Bone marrow smear.
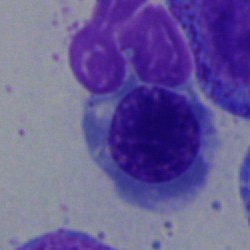 A nucleated red blood cell.